May-Grünwald-Giemsa stain. Bone marrow smear — 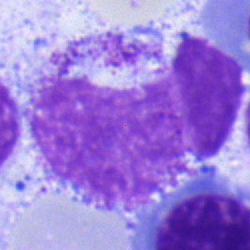Q: What is shown here?
A: Metamyelocyte.